Bone marrow smear: 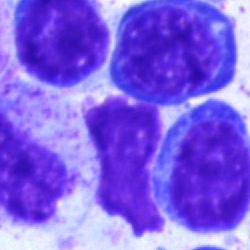Morphology consistent with a nucleated red cell.